Bone marrow aspirate smear: 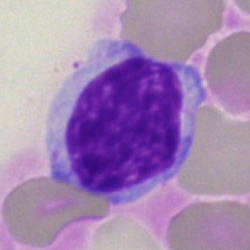

This is a lymphocyte.